Bone marrow smear — 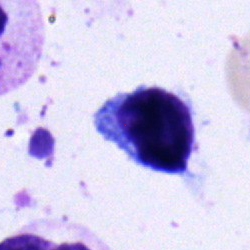

Cell type: lymphocyte.